Peripheral blood film — 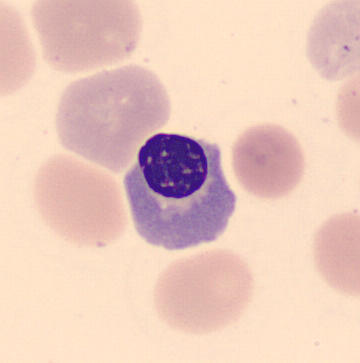

Identified as a nucleated red cell.